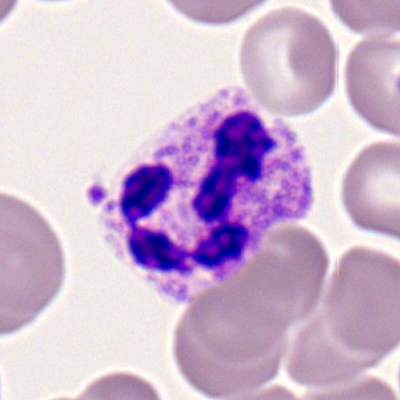 This is a segmented neutrophil.